40× oil immersion. Bone marrow aspirate smear
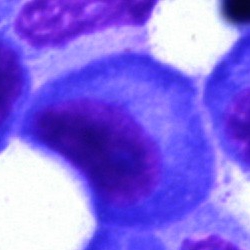
Morphology consistent with a plasma cell.